Peripheral blood film:
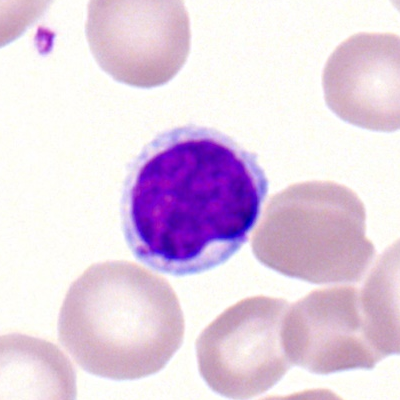
The cell shown is a typical lymphocyte.